40× oil immersion · bone marrow smear
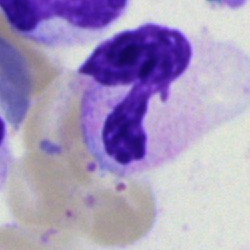{"cell_type": "segmented neutrophil"}